May Grünwald-Giemsa stain · peripheral blood film: 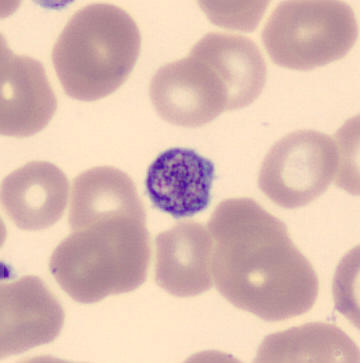
Morphological class — platelet (thrombocyte).